Bone marrow aspirate smear · May-Grünwald-Giemsa/Pappenheim stain
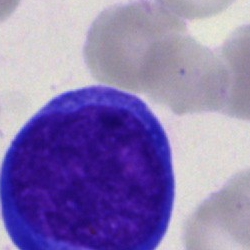

Morphological class: pronormoblast.